Bone marrow smear.
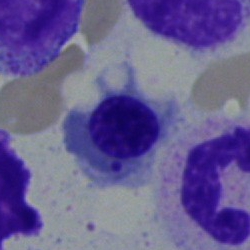 Impression — normoblast.